Field centered on one cell. Bone marrow aspirate smear. Image size 250×250 — 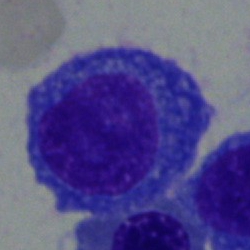

Morphological class: plasma cell.